Bone marrow smear: 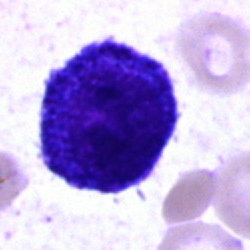

Q: Identify the cell.
A: A blast cell.